Bone marrow smear: 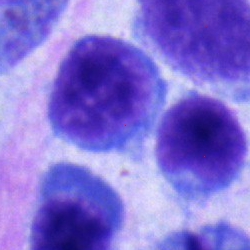
Q: Which cell type is shown here?
A: This is a lymphocyte.